Bone marrow aspirate smear; brightfield microscopy, 40× oil immersion
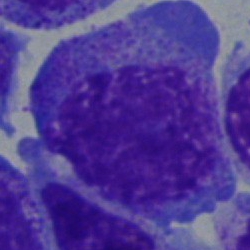A promyelocyte.